Field centered on one cell. Bone marrow smear.
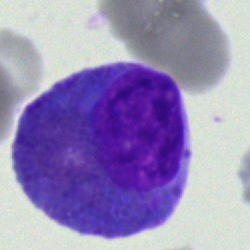

Morphology consistent with an eosinophilic granulocyte.